Bone marrow smear. Cell of interest centered in the field:
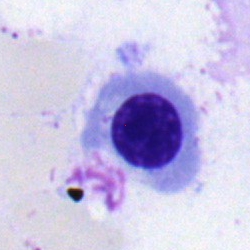 Cell: nucleated red cell.